Bone marrow aspirate smear — 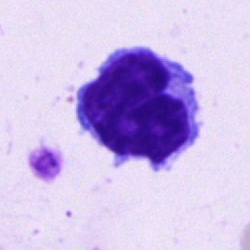
The cell shown is a lymphocyte.